Bone marrow aspirate smear.
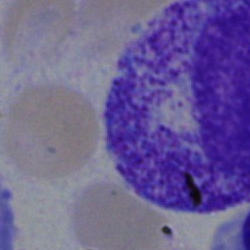The cell shown is a myelocyte.